Bone marrow smear; May-Grünwald-Giemsa/Pappenheim stain — 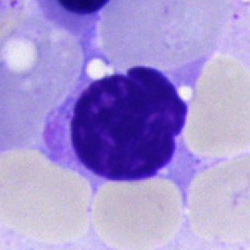 A lymphocyte.